Bone marrow smear: 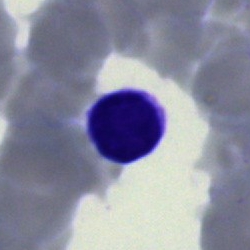

Impression — lymphocyte.